250×250 · bone marrow aspirate smear — 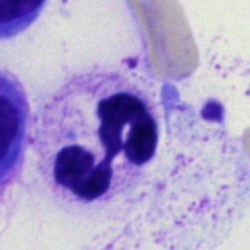 Morphology consistent with a neutrophil (segmented).